40× objective, oil immersion · bone marrow smear.
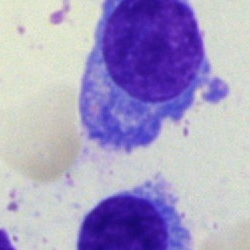Q: Identify the cell.
A: A plasmacyte.